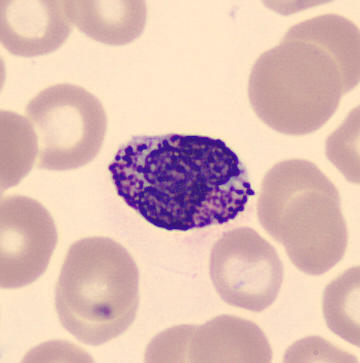 Cell type: basophilic granulocyte.